Bone marrow smear.
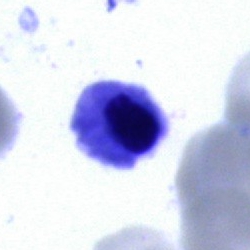 Q: Identify the cell.
A: Normoblast.